Bone marrow smear. Brightfield microscopy, 40× oil immersion:
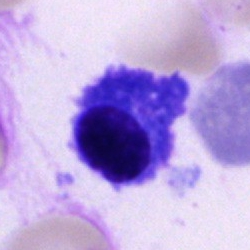Q: Identify the cell.
A: A plasma cell.